Bone marrow aspirate smear · Pappenheim-stained · 250×250: 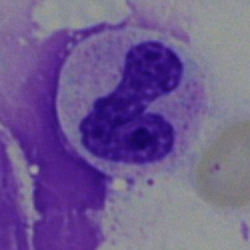

{"cell_type": "polymorphonuclear neutrophil", "lineage": "myeloid"}